Bone marrow smear; 40× oil immersion.
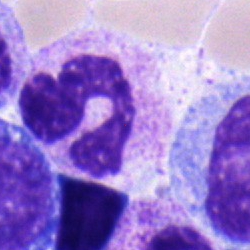
Morphological class = neutrophil (segmented).